Bone marrow smear.
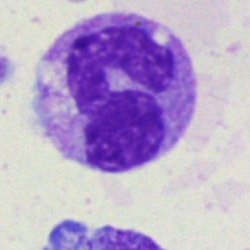
A monocyte.